Cell of interest centered in the field. Bone marrow smear.
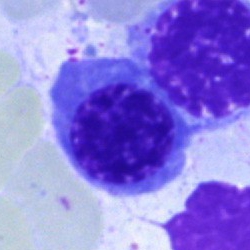
Morphological class = erythroblast.